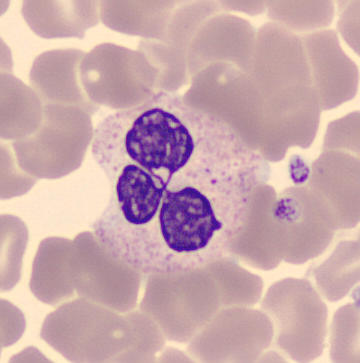

Cell: neutrophil (segmented).
Preparation: 360 by 363 pixels; CellaVision DM96 digital cell image; peripheral blood film.